Bone marrow aspirate smear. 40× objective, oil immersion. Cropped around one cell — 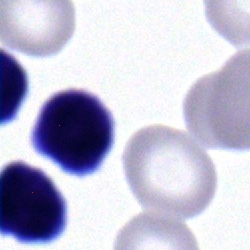 Morphology consistent with a lymphocyte.